250×250. Bone marrow smear:
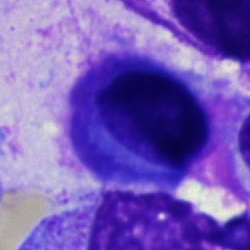
Q: Which cell type is shown here?
A: It is a plasma cell.